Bone marrow smear · 40× objective, oil immersion — 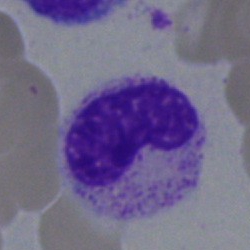
Morphology consistent with a neutrophil (band).